Image size 400×400; peripheral blood film
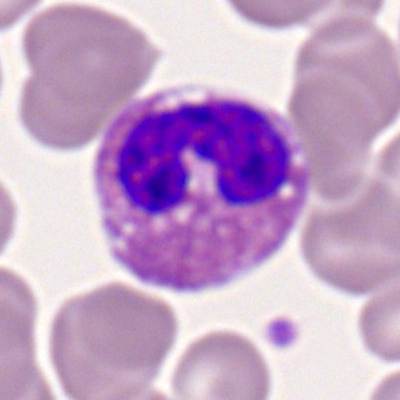
Cell — eosinophil.